40× objective, oil immersion · bone marrow aspirate smear
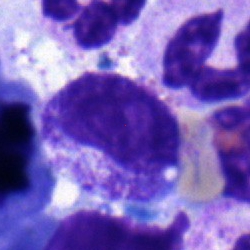A metamyelocyte.